250 by 250 pixels. Single-cell crop. Bone marrow aspirate smear
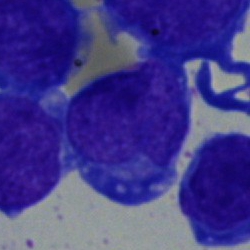 Specimen: bone marrow smear.
Morphological class: blast.